MGG-stained; bone marrow smear; 250×250 px — 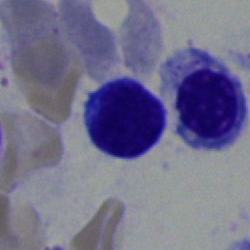Morphology — lymphocyte.